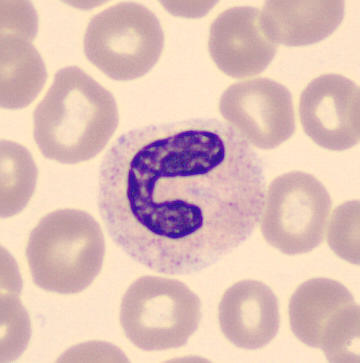
The cell shown is a neutrophil (band).